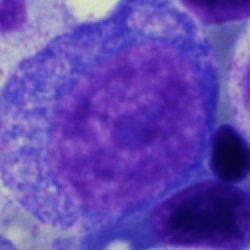

Single-cell crop from a bone marrow smear: progranulocyte.